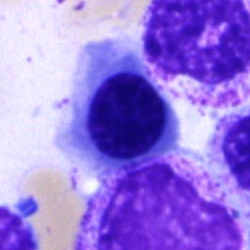

Bone marrow smear showing a nucleated red blood cell.